Bone marrow smear.
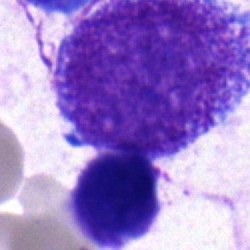 Blast.